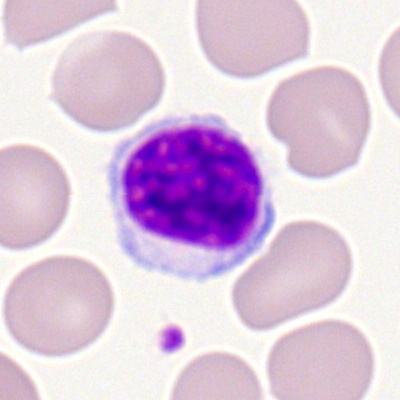Q: Which cell type is shown here?
A: It is a typical lymphocyte.